Bone marrow smear; 40× objective, oil immersion; Pappenheim-stained: 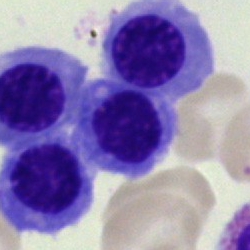

{"cell_type": "nucleated red blood cell", "lineage": "erythroid"}